Bone marrow smear · image size 250×250
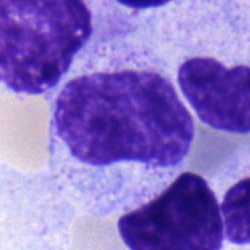

Q: What type of cell is this?
A: This is a myelocyte.